Peripheral blood film
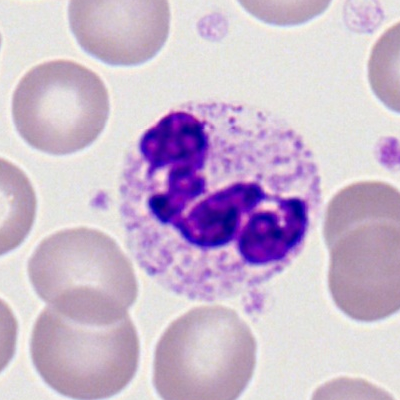 Cell — polymorphonuclear neutrophil.